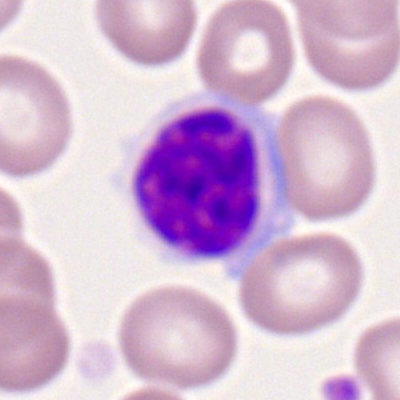
Specimen: peripheral blood film.
Cell type: typical lymphocyte.
Lineage: lymphoid.